Peripheral blood smear:
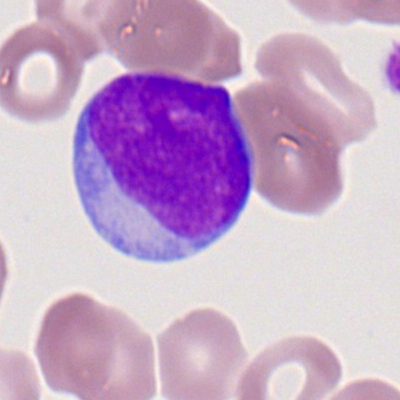Specimen: peripheral blood smear.
Cell: myeloid blast.